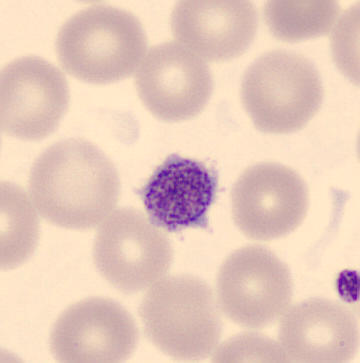Q: What is this?
A: This is a platelet (thrombocyte).